Bone marrow smear · Pappenheim-stained · brightfield, 40× oil-immersion objective.
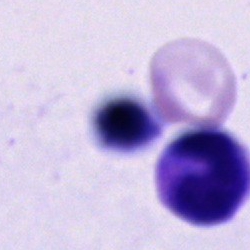The morphological class is unidentifiable cell.